250×250. Bone marrow aspirate smear
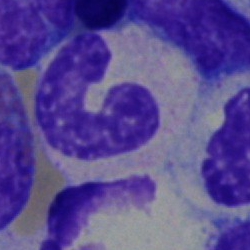
Q: What type of cell is this?
A: A stab cell.